40× oil immersion · 250×250 · bone marrow aspirate smear:
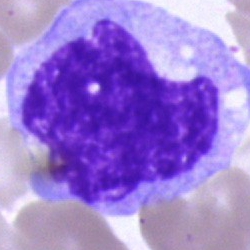Morphology consistent with a monocyte.